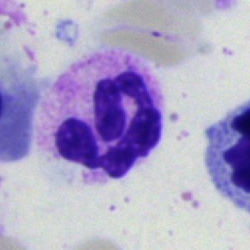 Q: What is the morphological classification of this cell?
A: Polymorphonuclear neutrophil.